Bone marrow aspirate smear: 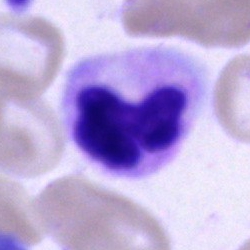
{"cell_type": "segmented neutrophil", "lineage": "myeloid"}